Brightfield, 40× oil-immersion objective. Pappenheim-stained. Bone marrow aspirate smear
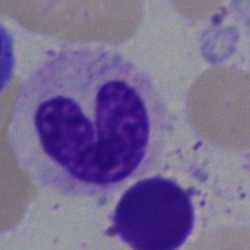Specimen: bone marrow aspirate smear.
Classification: stab cell.
Lineage: myeloid.